Bone marrow smear; 40× objective, oil immersion; field centered on one cell
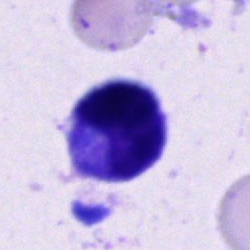 This is an unidentifiable cell.